Peripheral blood film: 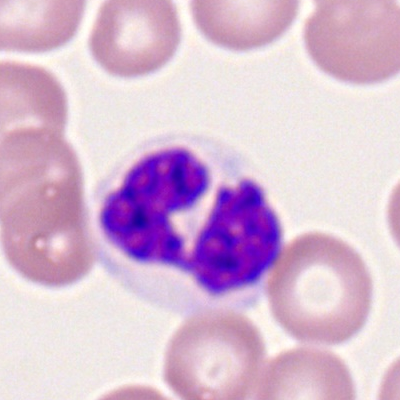

The cell shown is a neutrophil (segmented).